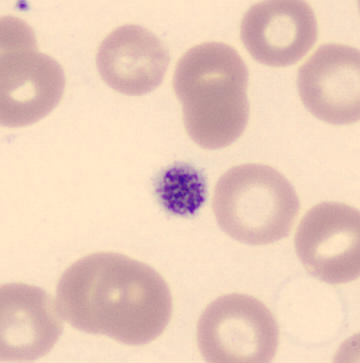 Impression → platelet.

Peripheral blood film. MGG-stained. CellaVision DM96.